Bone marrow smear.
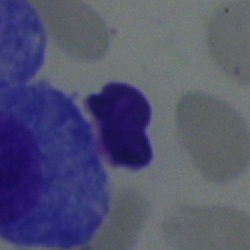Impression — plasmacyte.